Brightfield, 40× oil-immersion objective; bone marrow aspirate smear; cropped around one cell:
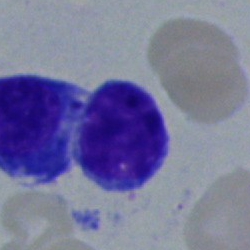
Showing a lymphocyte.